Bone marrow smear · May-Grünwald-Giemsa stain: 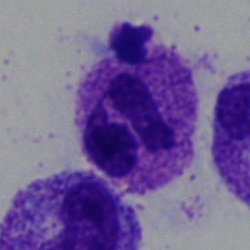

Q: What type of cell is this?
A: A segmented neutrophil.